Bone marrow smear. Brightfield, 40× oil-immersion objective. 250×250 px: 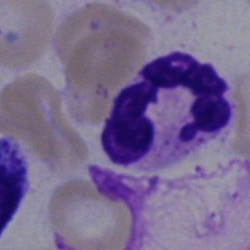Specimen: bone marrow smear.
Morphological class: polymorphonuclear neutrophil.